250×250 px · bone marrow smear · brightfield microscopy, 40× oil immersion — 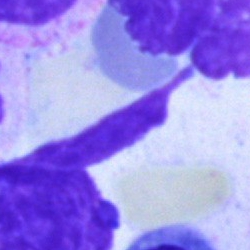
Cell at the center identified as an artifact.